Bone marrow smear: 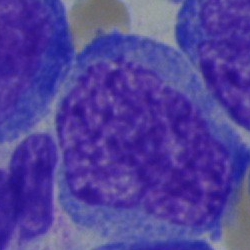

The cell is blast.